Bone marrow aspirate smear; brightfield, 40× oil-immersion objective: 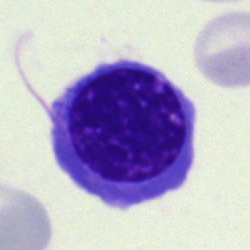Specimen: bone marrow aspirate smear.
Classification: normoblast.